40× objective, oil immersion. Bone marrow smear — 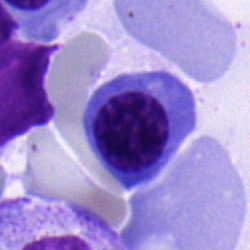
Morphological class: nucleated red cell.